Peripheral blood smear — 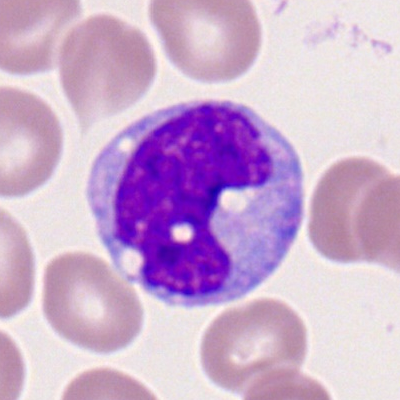A monocyte.